May-Grünwald-Giemsa/Pappenheim stain; bone marrow aspirate smear
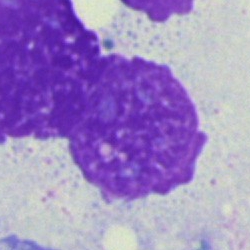 Cell: artefact.